Peripheral blood film — 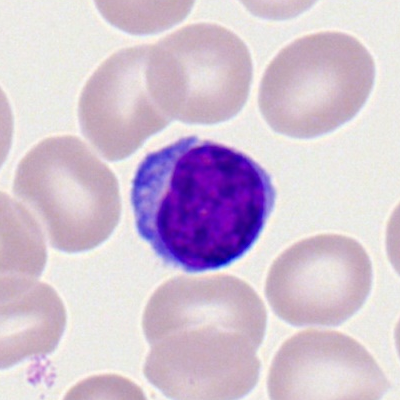

Specimen: peripheral blood smear.
Cell type: lymphocyte.